Peripheral blood smear · cropped around one cell: 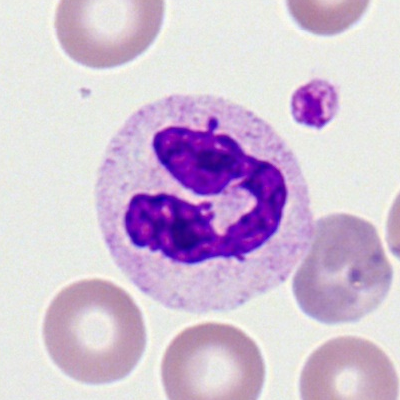Specimen: peripheral blood film.
Classification: polymorphonuclear neutrophil.
Lineage: myeloid.